Bone marrow aspirate smear. Pappenheim-stained: 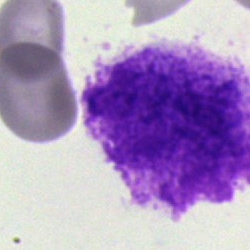Specimen: bone marrow aspirate smear.
Morphological class: artifact.